Image size 250×250 · Pappenheim-stained · bone marrow aspirate smear
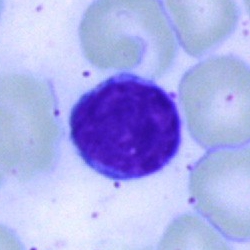Impression → lymphocyte.